Bone marrow aspirate smear — 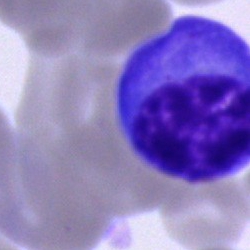
Cell type — plasma cell.